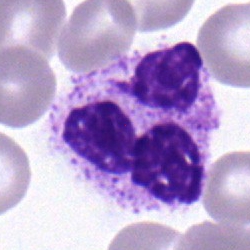 This is a segmented neutrophil.